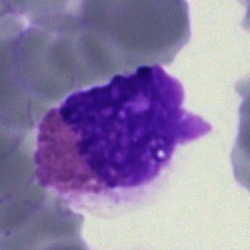Showing an eosinophilic granulocyte.